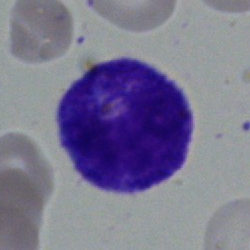
Q: Which cell type is shown here?
A: A metamyelocyte.